Bone marrow aspirate smear
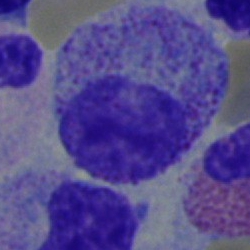
Cell at the center identified as a myelocyte.